Bone marrow smear — 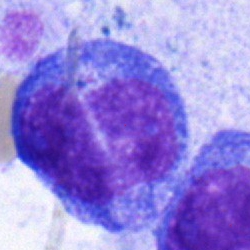Morphological class: progranulocyte.